Bone marrow aspirate smear
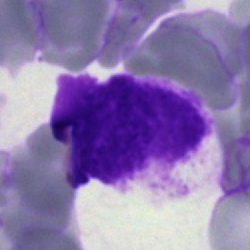

Artifact.